Bone marrow smear: 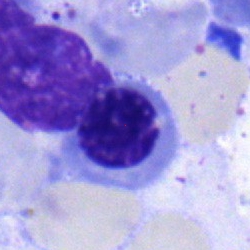Cell at the center identified as a normoblast.